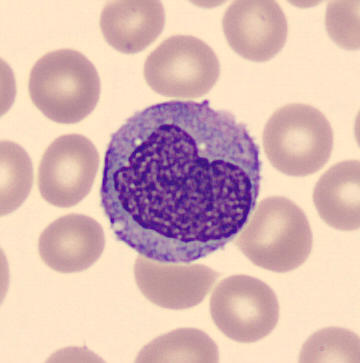 Monocyte.

Peripheral blood film.